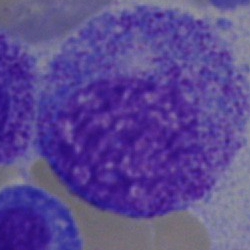 Classification — promyelocyte.